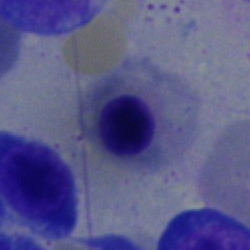
Bone marrow aspirate smear, cell at the center — nucleated red blood cell.